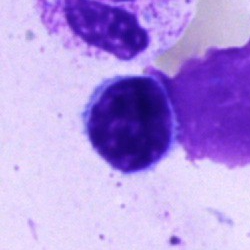 Showing a lymphocyte.